Peripheral blood film:
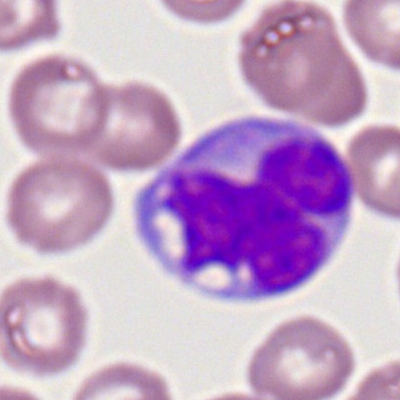 Q: What cell is this?
A: This is a monocyte.